Bone marrow smear:
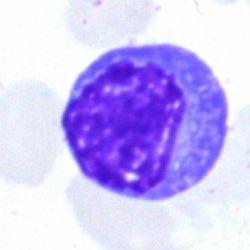 Classification — artifact.